Bone marrow aspirate smear · image size 250×250 · 40× objective, oil immersion.
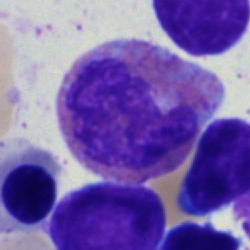

Specimen: bone marrow aspirate smear.
Morphological class: eosinophil.